Peripheral blood film:
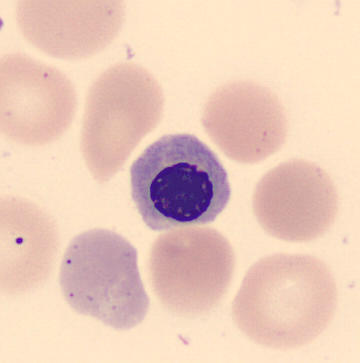

A normoblast.